Romanowsky stain; peripheral blood film
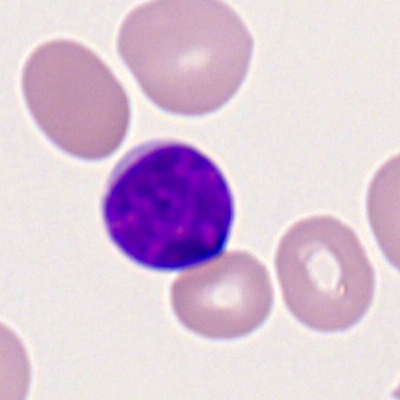Typical lymphocyte.